Bone marrow aspirate smear.
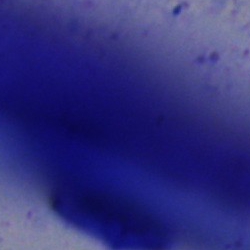
An artifact.